250 by 250 pixels · bone marrow aspirate smear · cell of interest centered in the field:
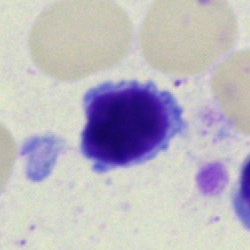
Specimen: bone marrow aspirate smear.
Classification: lymphocyte.
Lineage: lymphoid.